Bone marrow smear:
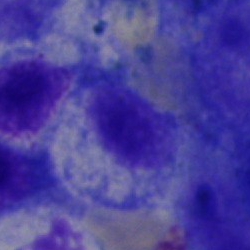The cell type is artefact.